Bone marrow aspirate smear
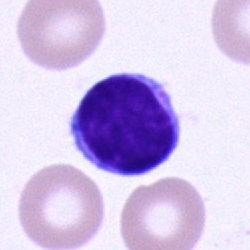 A lymphocyte.